Bone marrow aspirate smear. Brightfield, 40× oil-immersion objective:
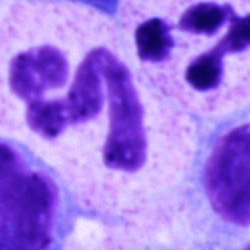
Q: Which cell type is shown here?
A: This is a neutrophil (segmented).